Bone marrow aspirate smear — 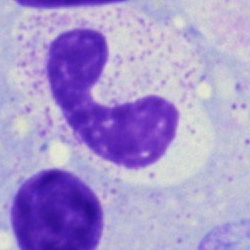 A stab cell.